Bone marrow aspirate smear · field centered on one cell:
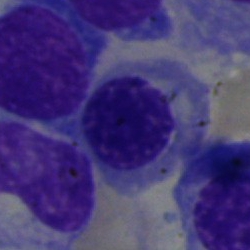The cell type is nucleated red cell.